Bone marrow aspirate smear; May-Grünwald-Giemsa stain; 40× objective, oil immersion.
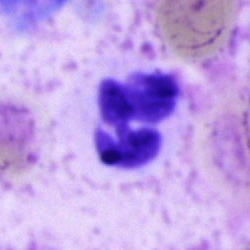
{"cell_type": "neutrophil (segmented)"}